Bone marrow smear
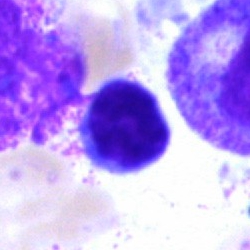
Lymphocyte.